Bone marrow aspirate smear.
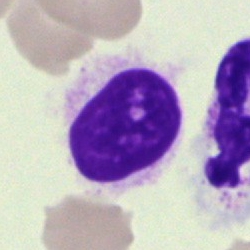

Q: What is shown here?
A: An artefact.